Bone marrow smear. Field centered on one cell. Brightfield microscopy, 40× oil immersion: 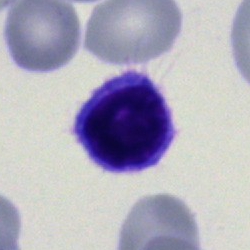
Lymphocyte.